250×250; bone marrow smear: 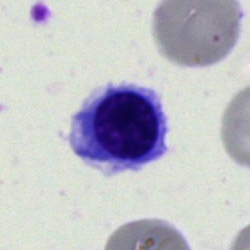 Specimen: bone marrow smear.
Cell type: normoblast.
Lineage: erythroid.